40× objective, oil immersion; bone marrow smear; 250×250 px.
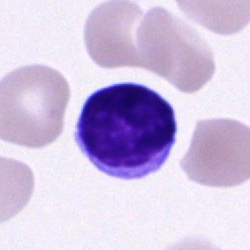Specimen: bone marrow smear.
Cell type: lymphocyte.
Lineage: lymphoid.